Bone marrow smear: 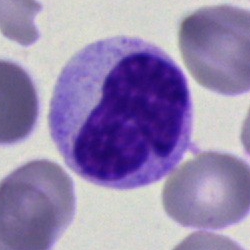
Metamyelocyte.